Bone marrow smear:
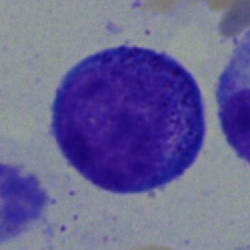Cell at the center identified as a progranulocyte.